Bone marrow smear — 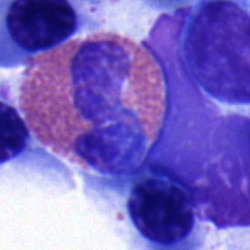 The cell is eosinophilic granulocyte.